Image size 250×250. Bone marrow smear.
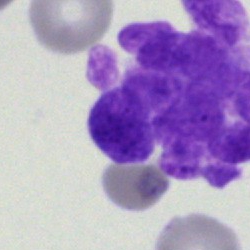Classification — artefact.